Peripheral blood smear.
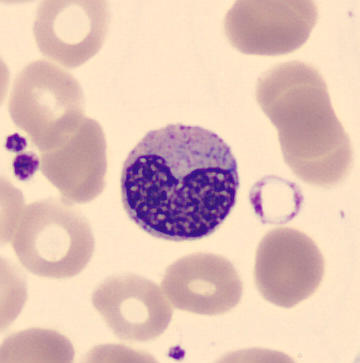

Classification — metamyelocyte.